250×250; bone marrow aspirate smear — 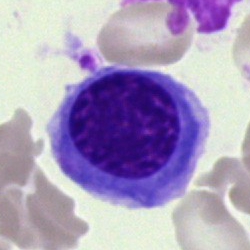
Showing an erythroblast.